Bone marrow smear · 40× objective, oil immersion.
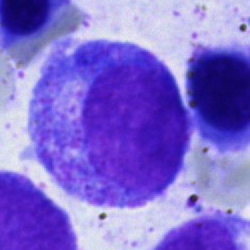
Q: Identify the cell.
A: It is a promyelocyte.